Bone marrow aspirate smear — 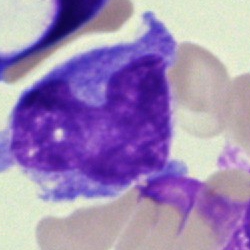

Monocyte.